40× oil immersion · single-cell crop · bone marrow aspirate smear — 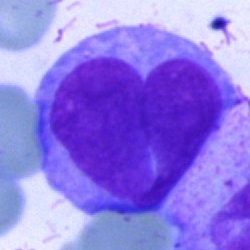

Classification: blast.